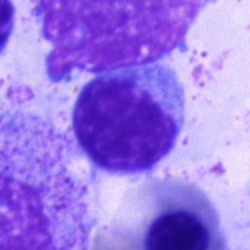 The morphological class is lymphocyte.